Peripheral blood film: 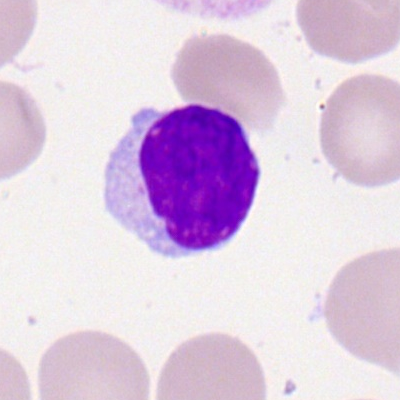 {"cell_type": "typical lymphocyte", "lineage": "lymphoid"}